Peripheral blood film.
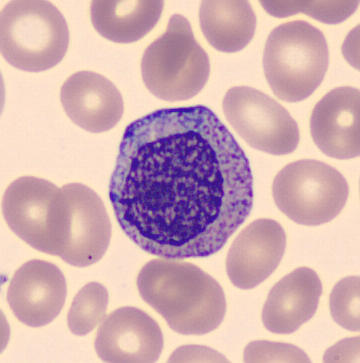

The cell shown is a myelocyte.